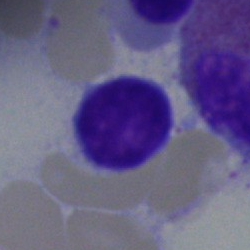
This is a lymphocyte.